Bone marrow smear — 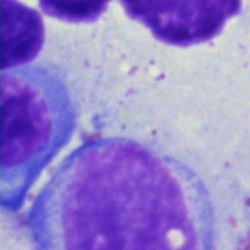Cell type = blast.